250 by 250 pixels · MGG-stained · bone marrow aspirate smear.
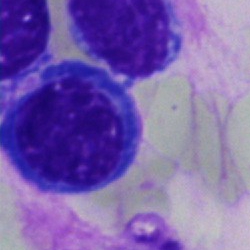
A normoblast.